Bone marrow aspirate smear: 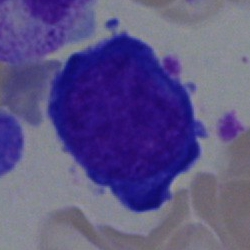

This is a normoblast.